Bone marrow smear
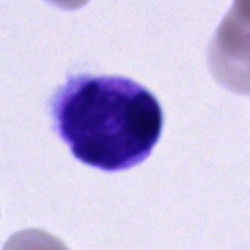

Morphology consistent with an unidentifiable cell.